Bone marrow smear: 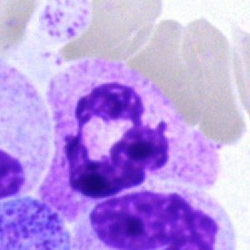Classification = polymorphonuclear neutrophil.